Bone marrow smear. 250×250: 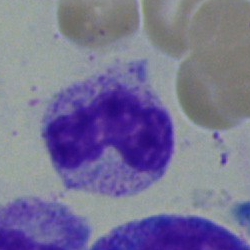
Impression — stab cell.